Bone marrow smear — 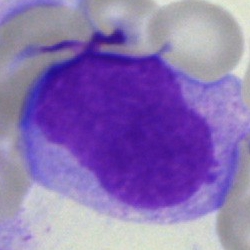
Morphological class — blast.